Bone marrow smear · field centered on one cell:
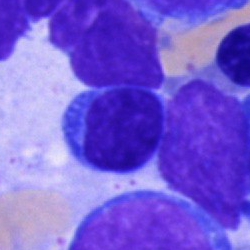 Specimen: bone marrow smear.
Classification: lymphocyte.
Lineage: lymphoid.